Bone marrow smear · May-Grünwald-Giemsa/Pappenheim stain: 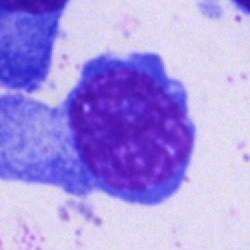Morphology consistent with a plasmacyte.